Bone marrow smear; MGG-stained; 40× objective, oil immersion
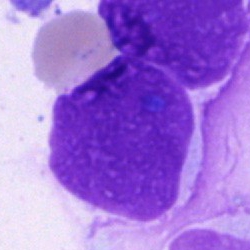

Q: What is shown here?
A: It is an artefact.